May-Grünwald-Giemsa stain; image size 250×250; bone marrow aspirate smear: 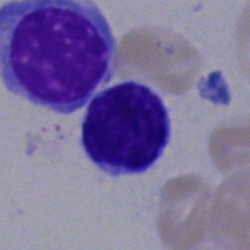

A lymphocyte.